Cropped around one cell. Bone marrow smear — 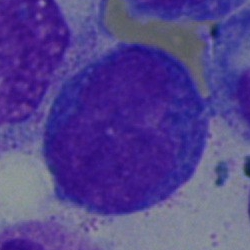Cell at the center identified as a proerythroblast.